Field centered on one cell · bone marrow aspirate smear
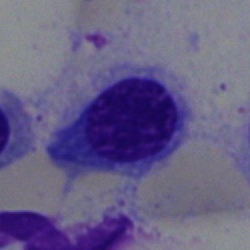
Classification — nucleated red cell.